Image size 250×250 · bone marrow aspirate smear · 40× objective, oil immersion — 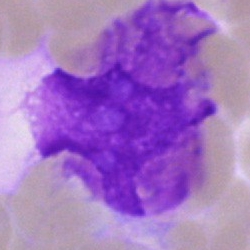Specimen: bone marrow aspirate smear.
Classification: artifact.